MGG-stained; bone marrow aspirate smear: 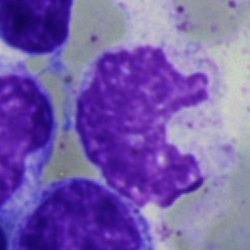 Cell type — artefact.